Brightfield, 40× oil-immersion objective · bone marrow smear · Pappenheim-stained — 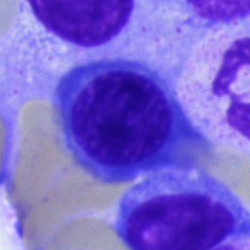 Specimen: bone marrow aspirate smear.
Cell: nucleated red cell.
Lineage: erythroid.